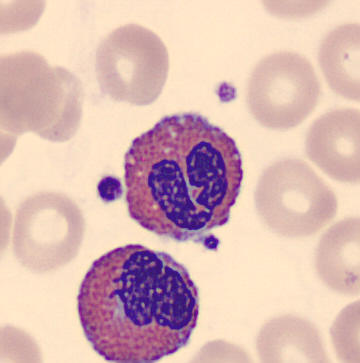
Morphology consistent with an eosinophilic granulocyte.